Bone marrow aspirate smear: 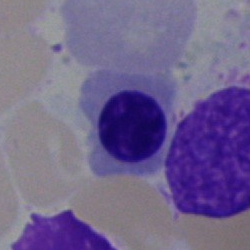
Morphological class: erythroblast.